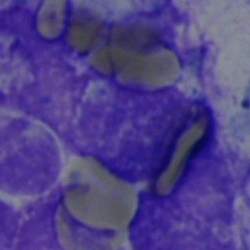

{"cell_type": "artefact"}